Bone marrow smear
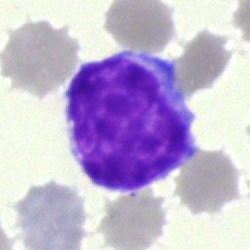 Morphology — lymphocyte.